Bone marrow smear:
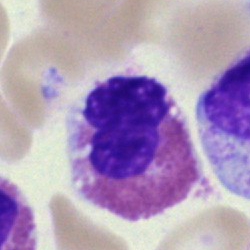

Specimen: bone marrow aspirate smear.
Morphological class: eosinophil.